250 by 250 pixels · bone marrow smear:
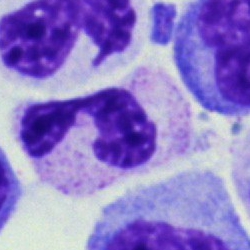
The cell shown is a polymorphonuclear neutrophil.